Bone marrow aspirate smear; May-Grünwald-Giemsa stain:
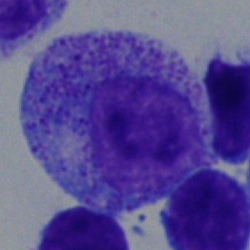The cell shown is a promyelocyte.